Bone marrow smear — 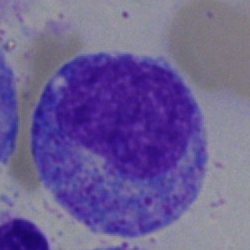
{"cell_type": "promyelocyte", "lineage": "myeloid"}